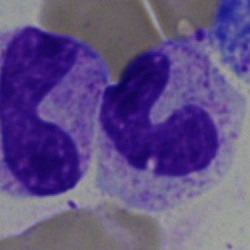 Specimen: bone marrow aspirate smear.
Morphological class: neutrophil (band).
Lineage: myeloid.